Bone marrow aspirate smear
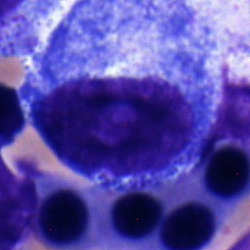 Q: What is shown here?
A: This is a promyelocyte.